Bone marrow aspirate smear
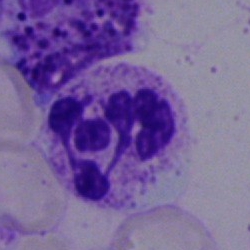
The morphological class is neutrophil (segmented).